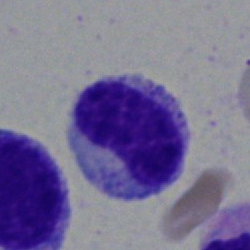A metamyelocyte on a bone marrow smear.